Bone marrow smear.
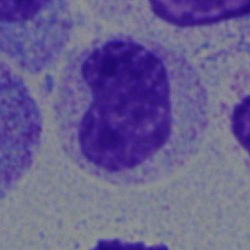 Q: What cell is this?
A: Metamyelocyte.